Bone marrow aspirate smear. May-Grünwald-Giemsa stain: 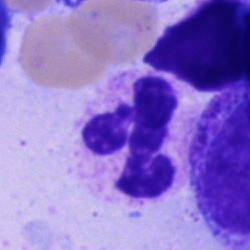
Q: What type of cell is this?
A: A segmented neutrophil.